Bone marrow smear — 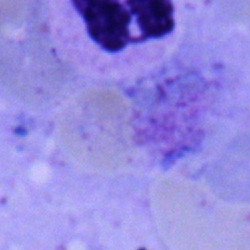
Cell type — segmented neutrophil.